Bone marrow smear. Cell of interest centered in the field: 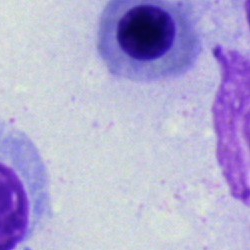 Cell — nucleated red blood cell.